Bone marrow smear
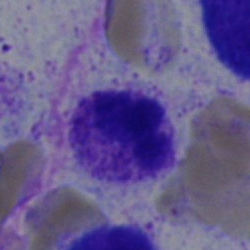

Cell = neutrophil (segmented).